Bone marrow aspirate smear; brightfield microscopy, 40× oil immersion; 250×250 px
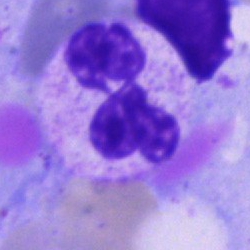Morphology → neutrophil (segmented).